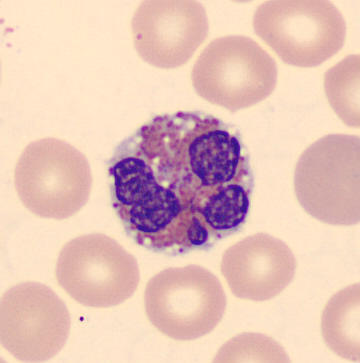

Image: 360 by 363 pixels; peripheral blood film. The cell shown is an eosinophilic granulocyte.